Bone marrow aspirate smear · Pappenheim-stained: 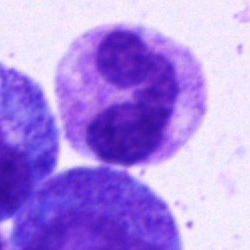 Impression → neutrophil (segmented).